Bone marrow smear — 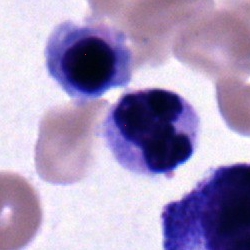
This is a neutrophil (band).